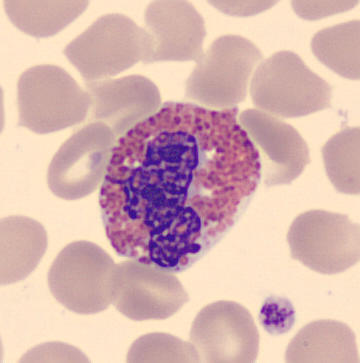 {"cell_type": "eosinophil", "lineage": "myeloid"}
Image: Peripheral blood smear.